May-Grünwald-Giemsa stain · bone marrow aspirate smear · 250 by 250 pixels
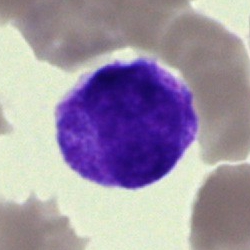{"cell_type": "blast"}